Bone marrow smear:
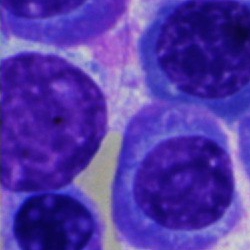 Plasma cell.